Peripheral blood smear
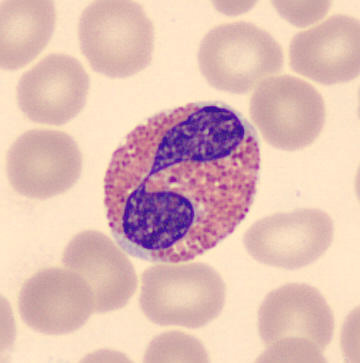Morphology → eosinophilic granulocyte.